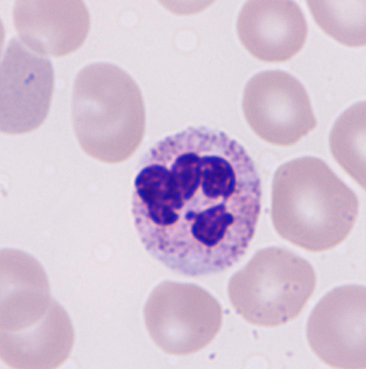
Morphological class: neutrophil.
Peripheral blood smear.